Bone marrow aspirate smear.
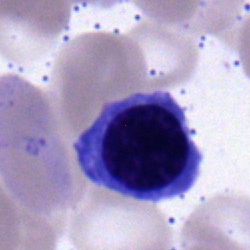

A nucleated red blood cell.